250×250; bone marrow aspirate smear; 40× oil immersion: 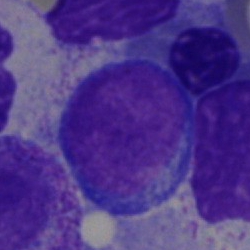
The cell is lymphocyte.